May-Grünwald-Giemsa stain · bone marrow aspirate smear: 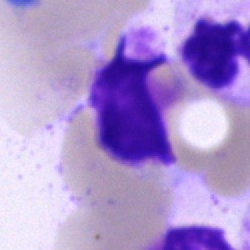 This is an artefact.